Bone marrow aspirate smear — 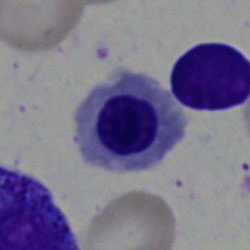
Q: Identify the cell.
A: Nucleated red blood cell.